Bone marrow aspirate smear. Brightfield microscopy, 40× oil immersion: 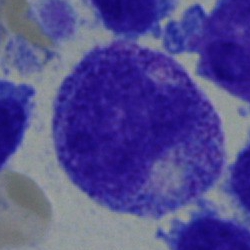Morphology → myelocyte.